Bone marrow smear:
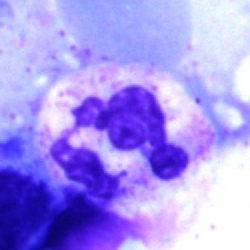Polymorphonuclear neutrophil.